Bone marrow smear · 250×250 px.
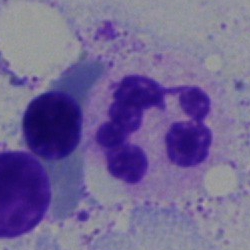

A neutrophil (segmented).